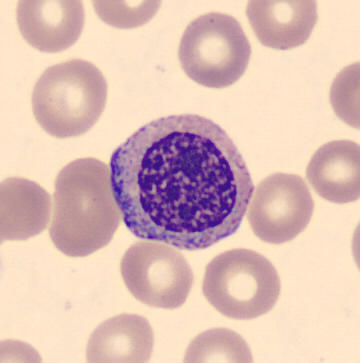Q: What cell is this?
A: It is a myelocyte.